Bone marrow smear: 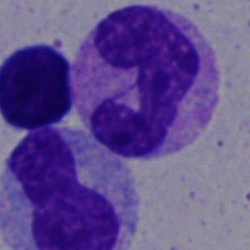 The cell type is neutrophil (band).